Field centered on one cell. Bone marrow smear. 250×250.
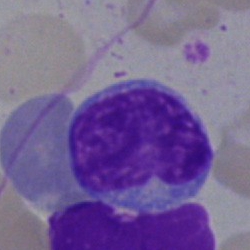 Morphological class = lymphocyte.